Bone marrow smear; MGG-stained.
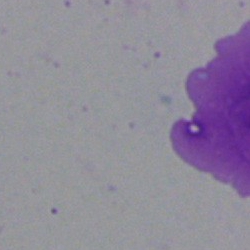
Morphological class = artefact.